Bone marrow aspirate smear: 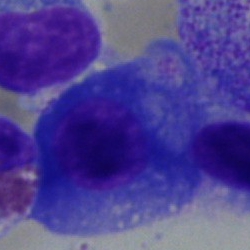 {"cell_type": "plasmacyte"}